MGG-stained; bone marrow aspirate smear; 250 by 250 pixels — 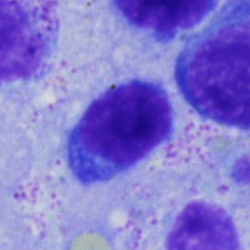

Cell at the center identified as a lymphocyte.